Bone marrow aspirate smear.
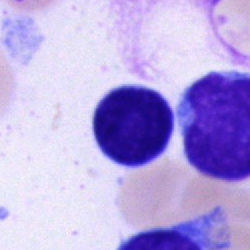
Q: What is shown here?
A: Lymphocyte.